Bone marrow aspirate smear; 40× oil immersion; May-Grünwald-Giemsa/Pappenheim stain.
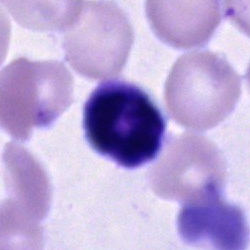

Specimen: bone marrow smear.
Morphological class: unidentifiable cell.